Pappenheim-stained; 250×250; bone marrow aspirate smear — 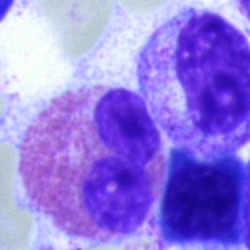 Morphology consistent with an eosinophilic granulocyte.